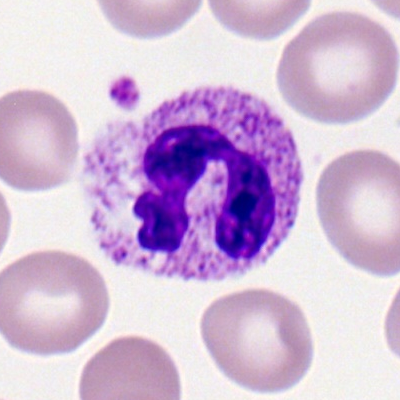 Morphology — segmented neutrophil.